Bone marrow smear:
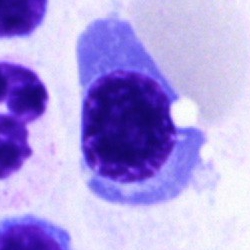
Nucleated red cell.